Bone marrow aspirate smear · 40× objective, oil immersion · 250×250:
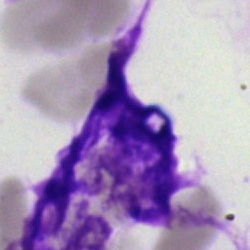 Morphological class = artefact.